Bone marrow smear:
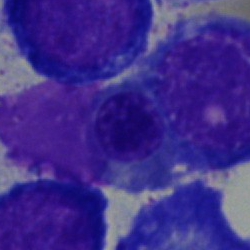 Specimen: bone marrow aspirate smear.
Morphological class: nucleated red cell.
Lineage: erythroid.